Bone marrow aspirate smear:
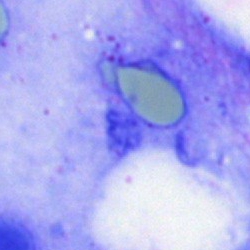 Morphological class = artifact.